Bone marrow smear:
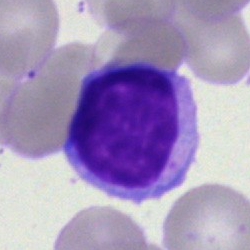 Specimen: bone marrow smear.
Cell type: lymphocyte.
Lineage: lymphoid.